40× objective, oil immersion; bone marrow aspirate smear.
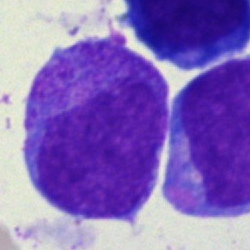Morphology consistent with a progranulocyte.